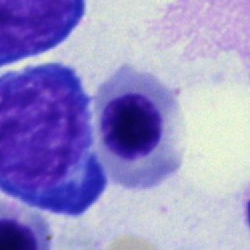{"cell_type": "normoblast", "lineage": "erythroid"}